Bone marrow smear — 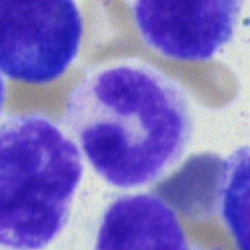
Polymorphonuclear neutrophil.